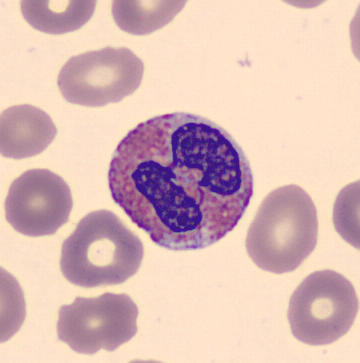The classification is eosinophilic granulocyte.
Preparation: Peripheral blood film; 360 by 363 pixels.